Cell of interest centered in the field; bone marrow smear.
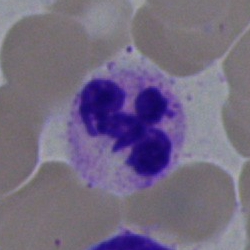
This is a polymorphonuclear neutrophil.